Bone marrow aspirate smear:
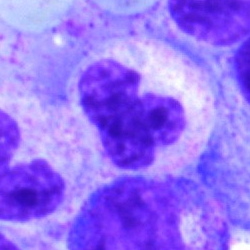Specimen: bone marrow smear.
Cell type: polymorphonuclear neutrophil.